Pappenheim-stained. 250 by 250 pixels. Bone marrow aspirate smear
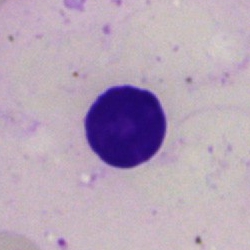

Morphology consistent with an artifact.